Bone marrow smear
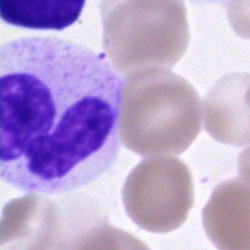
The cell shown is a neutrophil (segmented).